250×250 px; bone marrow aspirate smear.
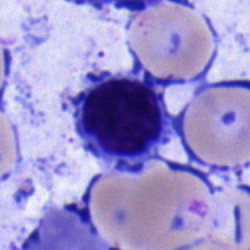
Q: What type of cell is this?
A: A nucleated red blood cell.